Bone marrow aspirate smear.
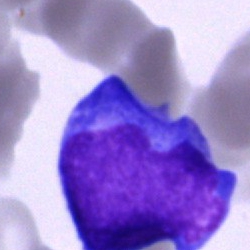 Showing a blast cell.